Bone marrow smear:
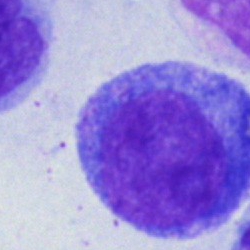

Cell at the center identified as a promyelocyte.